400 by 400 pixels; peripheral blood smear; Romanowsky-stained:
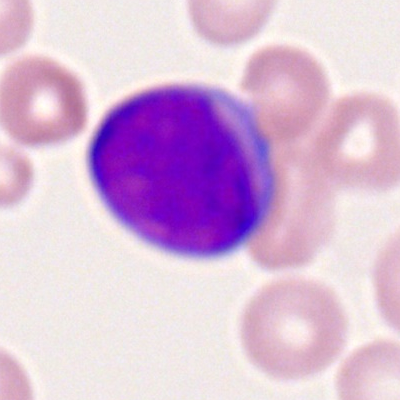Specimen: peripheral blood smear.
Cell: myeloblast.